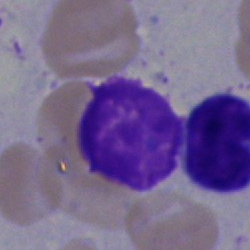

This is a lymphocyte.